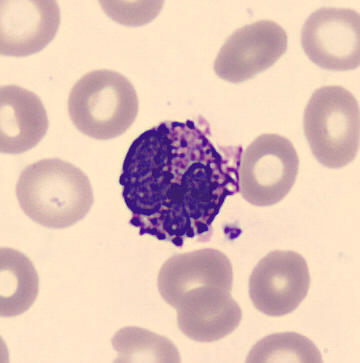 Peripheral blood smear; 360 by 363 pixels; MGG-stained.
Cell type — basophilic granulocyte.